Bone marrow smear: 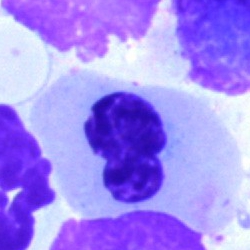 Impression — nucleated red blood cell.